Single-cell crop · bone marrow smear · Pappenheim-stained.
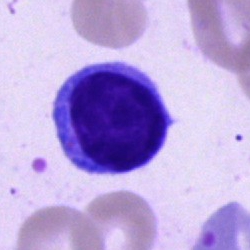 Lymphocyte.